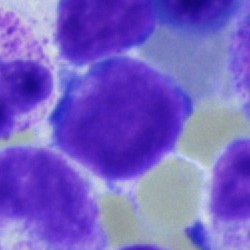
Blast cell.